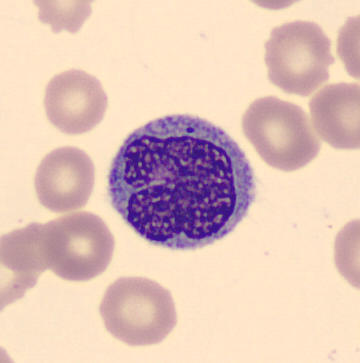

Preparation: Peripheral blood smear.
Monocyte.